Bone marrow smear
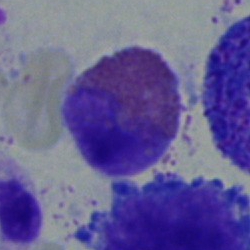
{"cell_type": "eosinophil"}